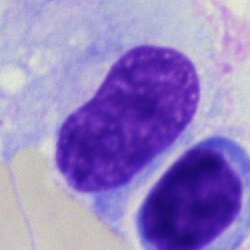 Impression — artifact.